Bone marrow smear
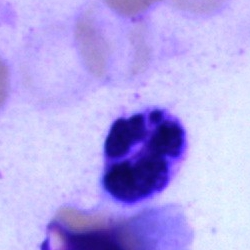 Morphological class = neutrophil (segmented).